Bone marrow smear.
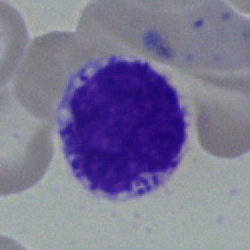
Myelocyte.